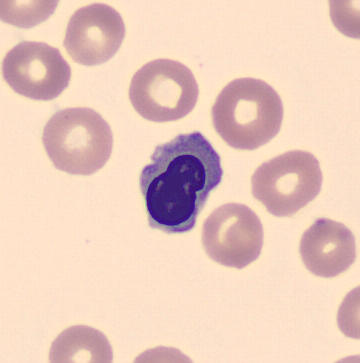 Identified as an erythroblast.
Acquisition: Peripheral blood film · 360×363.